Bone marrow aspirate smear. Cell of interest centered in the field.
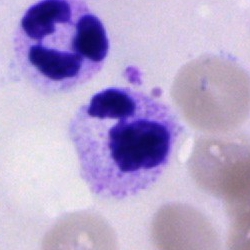

Q: What is the morphological classification of this cell?
A: This is a polymorphonuclear neutrophil.